40× objective, oil immersion; bone marrow aspirate smear; Pappenheim-stained — 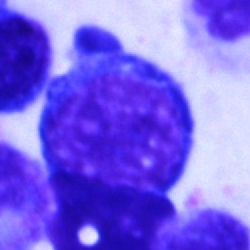
{"cell_type": "proerythroblast", "lineage": "erythroid"}